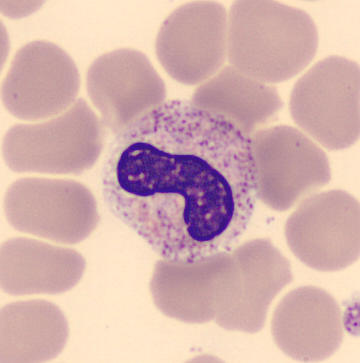

Acquisition: Peripheral blood film.

A stab cell.